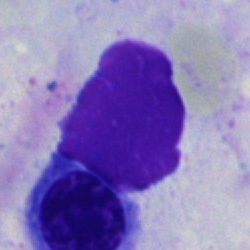Bone marrow aspirate smear, cell at the center — artifact.